40× oil immersion; bone marrow aspirate smear
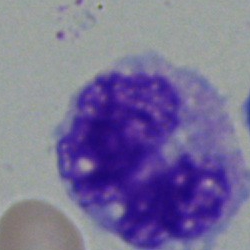Q: What is shown here?
A: Monocyte.